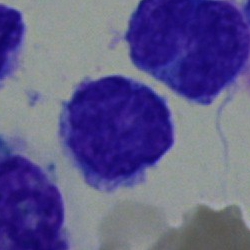

Single-cell crop from a bone marrow smear: blast.